Bone marrow smear. 40× oil immersion — 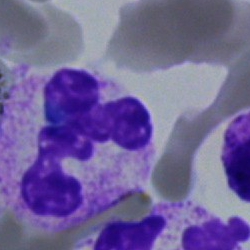Cell = polymorphonuclear neutrophil.